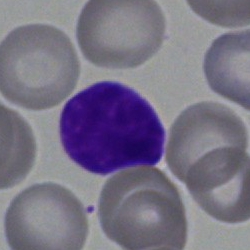{"cell_type": "lymphocyte", "lineage": "lymphoid"}